Bone marrow smear: 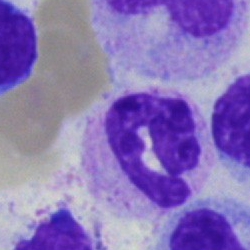

Cell at the center identified as a polymorphonuclear neutrophil.